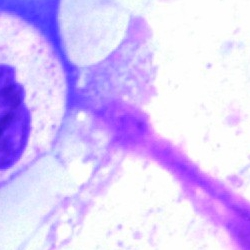Artifact.